Pappenheim-stained · bone marrow smear:
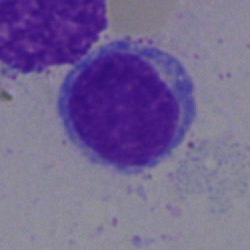

Cell type = lymphocyte.